250×250; May-Grünwald-Giemsa/Pappenheim stain; bone marrow aspirate smear:
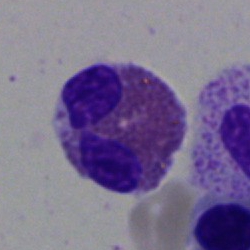
{"cell_type": "eosinophilic granulocyte"}